Bone marrow smear: 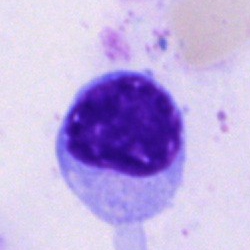 Morphology consistent with a lymphocyte.